Bone marrow aspirate smear · 250 by 250 pixels
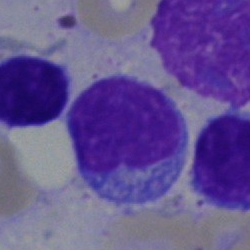 Lymphocyte.